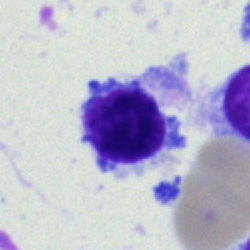
Q: Which cell type is shown here?
A: It is a lymphocyte.